Bone marrow smear:
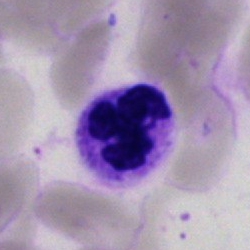Specimen: bone marrow aspirate smear.
Cell type: polymorphonuclear neutrophil.